Bone marrow aspirate smear: 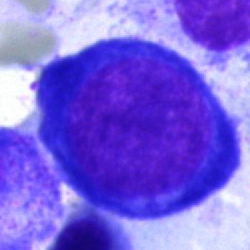
Specimen: bone marrow aspirate smear.
Morphological class: proerythroblast.